Bone marrow aspirate smear.
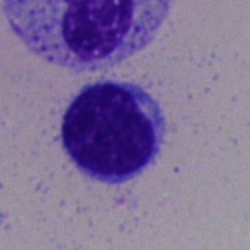The cell type is lymphocyte.